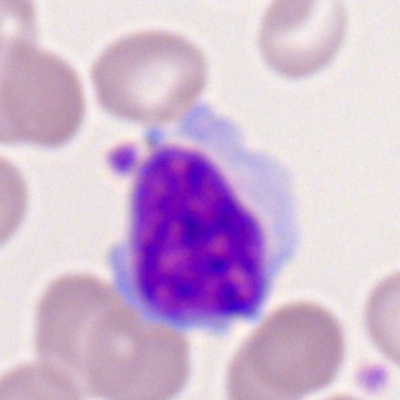 Cell — lymphocyte.